Bone marrow aspirate smear
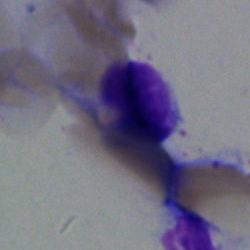
Q: What is shown here?
A: An artifact.